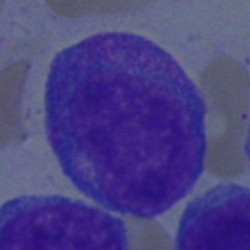
Q: What cell is this?
A: Progranulocyte.